Bone marrow aspirate smear; MGG-stained; 250 by 250 pixels.
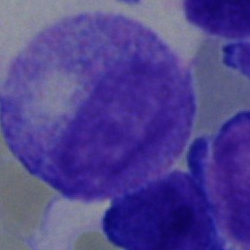
The cell shown is a progranulocyte.